Bone marrow aspirate smear. 250×250 px:
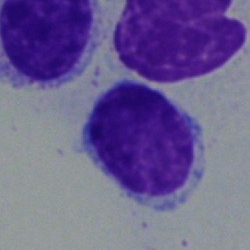
Lymphocyte.